Bone marrow smear · 40× oil immersion: 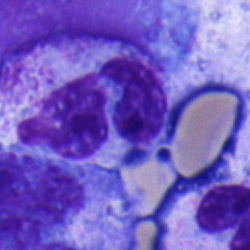
The cell shown is a segmented neutrophil.